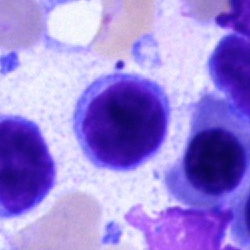

The morphological class is lymphocyte.